Bone marrow smear — 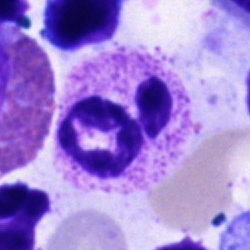 Specimen: bone marrow smear.
Cell: segmented neutrophil.
Lineage: myeloid.